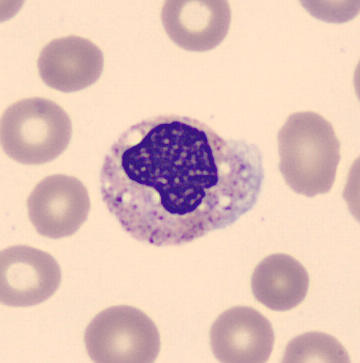

Impression — metamyelocyte.

Acquisition: Cropped around one cell. CellaVision DM96. Peripheral blood film.